Single-cell crop. Pappenheim-stained. Bone marrow aspirate smear: 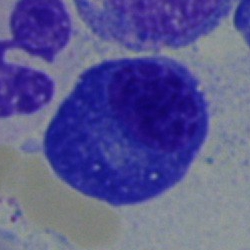
Classification: plasma cell.